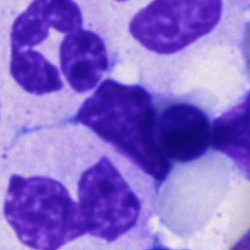Specimen: bone marrow aspirate smear.
Morphological class: polymorphonuclear neutrophil.
Lineage: myeloid.